MGG-stained · cell of interest centered in the field · bone marrow aspirate smear:
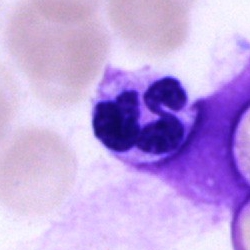Q: Identify the cell.
A: A segmented neutrophil.